250 by 250 pixels · bone marrow aspirate smear · brightfield, 40× oil-immersion objective — 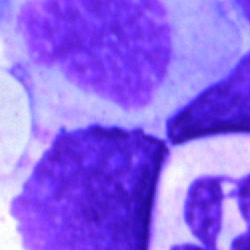 Specimen: bone marrow aspirate smear.
Classification: artefact.